Romanowsky stain. Peripheral blood smear — 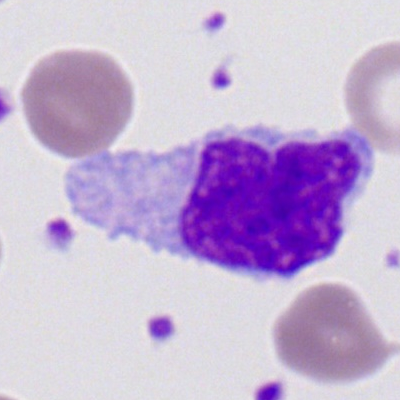 Q: What type of cell is this?
A: Monocyte.